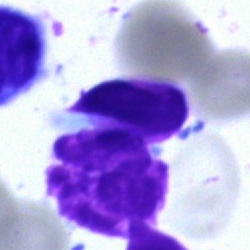Q: What is shown here?
A: This is an artifact.